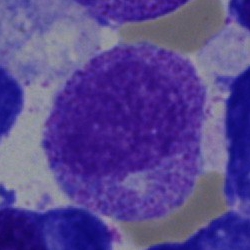 Impression — myelocyte.